40× objective, oil immersion; bone marrow aspirate smear: 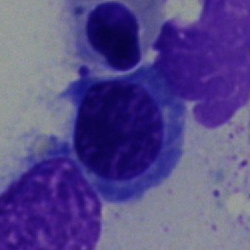

Cell at the center identified as an erythroblast.